Bone marrow smear · May-Grünwald-Giemsa/Pappenheim stain.
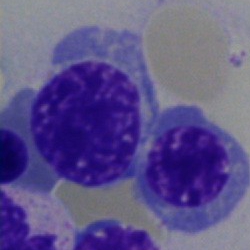Specimen: bone marrow smear.
Cell: normoblast.
Lineage: erythroid.